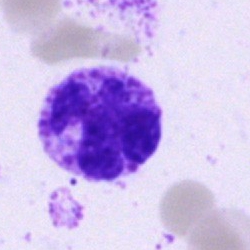
Showing a basophilic granulocyte.